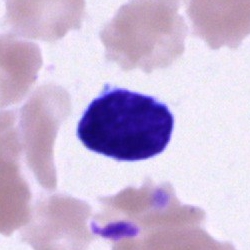

The cell is lymphocyte.